Bone marrow smear — 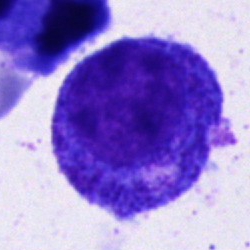This is a promyelocyte.